Bone marrow smear:
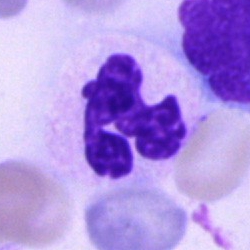

Polymorphonuclear neutrophil.